Peripheral blood film; image size 400×400: 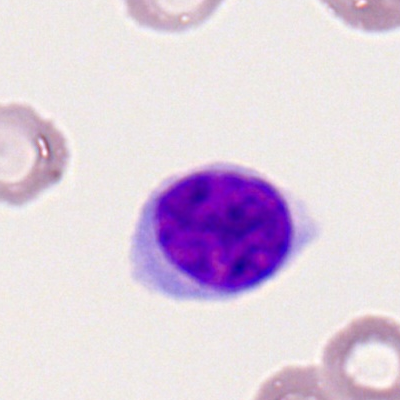 Cell — lymphocyte.